Bone marrow aspirate smear
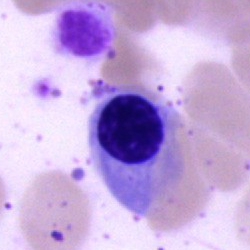
The cell type is nucleated red cell.